Bone marrow smear: 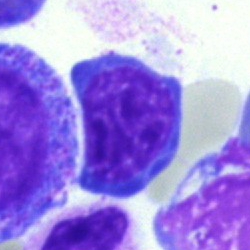
Nucleated red cell.